250 by 250 pixels. Pappenheim-stained. Bone marrow aspirate smear: 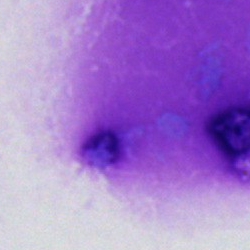 This is an artifact.